Bone marrow aspirate smear: 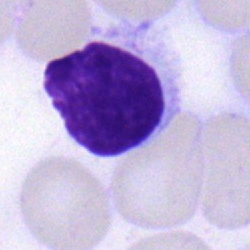

Impression — lymphocyte.